Bone marrow smear: 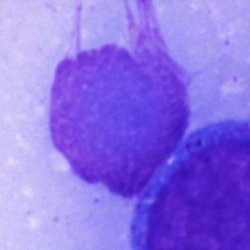
Q: What is shown here?
A: It is an artifact.